Cell of interest centered in the field; bone marrow smear.
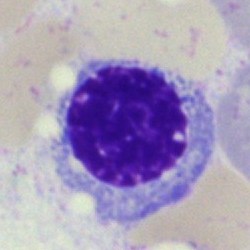
Classification: nucleated red cell.